Bone marrow smear.
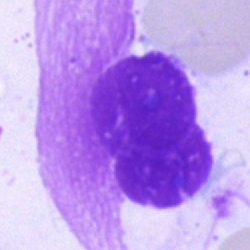 The cell type is artefact.